Brightfield, 40× oil-immersion objective · 250×250 px · bone marrow smear.
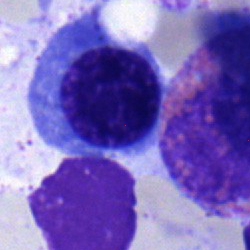

Morphology — nucleated red cell.